Bone marrow smear: 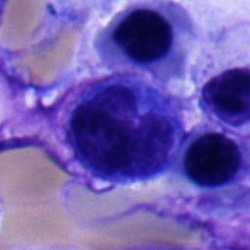

Q: What type of cell is this?
A: This is a monocyte.